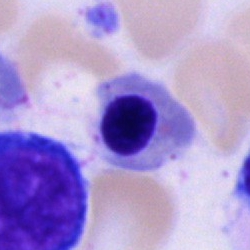 The cell shown is an erythroblast.